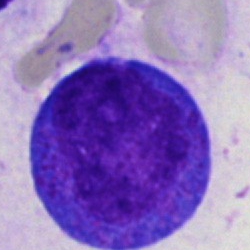

Morphology consistent with a progranulocyte.